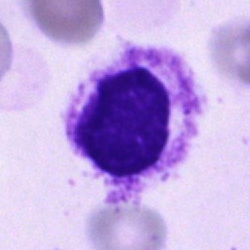This is an unidentifiable cell.